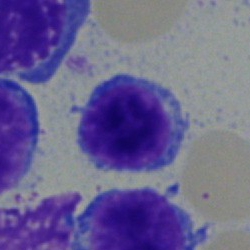 Q: Which cell type is shown here?
A: A lymphocyte.